Bone marrow smear; single-cell crop; May-Grünwald-Giemsa stain — 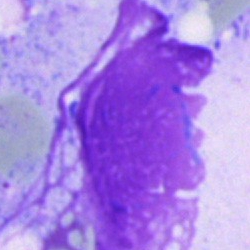

Cell type = artefact.